Bone marrow smear:
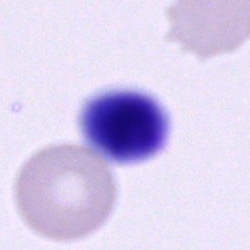
The cell type is unidentifiable cell.